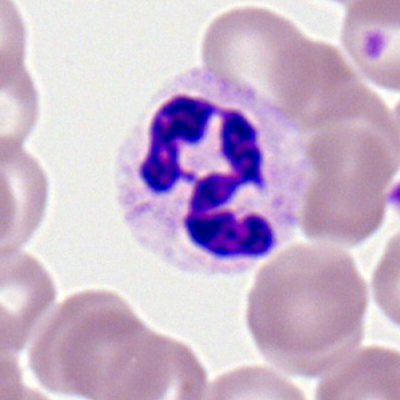
Peripheral blood film, cell at the center — polymorphonuclear neutrophil.